Bone marrow aspirate smear; 250×250 px; cell of interest centered in the field: 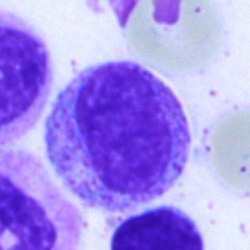 A myelocyte.